Bone marrow aspirate smear: 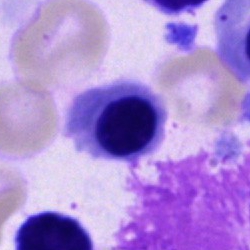

Specimen: bone marrow smear.
Cell type: normoblast.